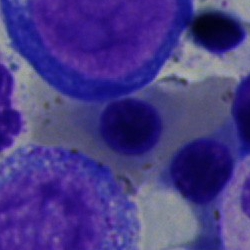

Morphological class: erythroblast.